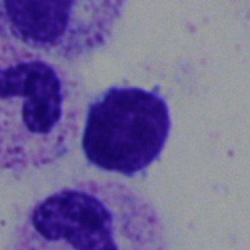 A lymphocyte.